Bone marrow smear. Field centered on one cell
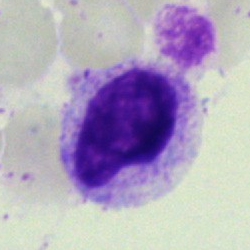

Myelocyte.